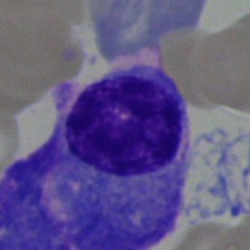Bone marrow smear showing a plasma cell.